Bone marrow smear · brightfield microscopy, 40× oil immersion · May-Grünwald-Giemsa/Pappenheim stain — 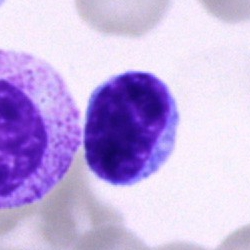
Specimen: bone marrow smear.
Morphological class: lymphocyte.
Lineage: lymphoid.